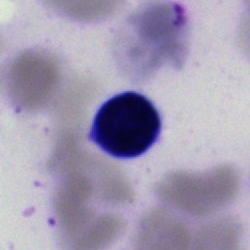

Morphological class — artefact.